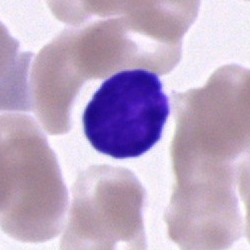

A lymphocyte on a bone marrow smear.